Cell of interest centered in the field. Bone marrow aspirate smear. Pappenheim-stained
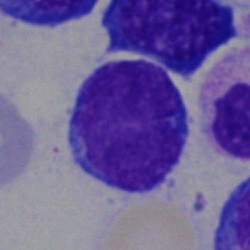Q: What type of cell is this?
A: Promyelocyte.